Bone marrow smear.
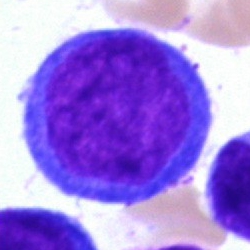 A proerythroblast.